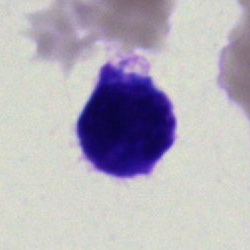

Q: What type of cell is this?
A: It is a blast.